Bone marrow smear. May-Grünwald-Giemsa stain.
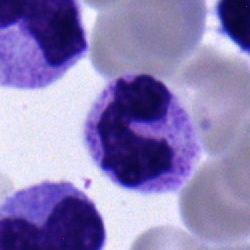
Morphology — segmented neutrophil.